Bone marrow smear:
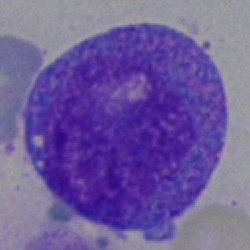 Specimen: bone marrow aspirate smear.
Cell type: promyelocyte.